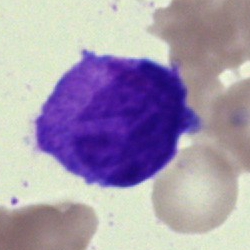 Impression → blast.